Bone marrow aspirate smear · cell of interest centered in the field:
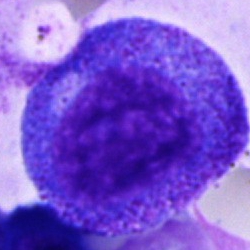
Cell = promyelocyte.